Bone marrow aspirate smear
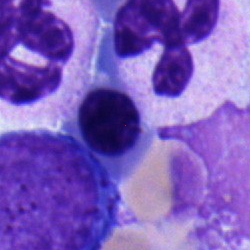

A nucleated red blood cell.